Brightfield, 40× oil-immersion objective. Bone marrow aspirate smear. 250×250 px.
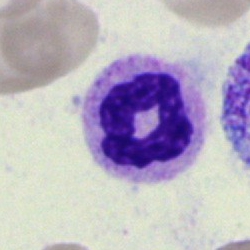 Showing a segmented neutrophil.